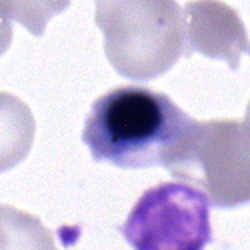
This is an erythroblast.